Bone marrow aspirate smear — 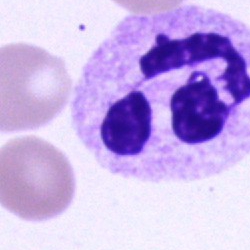
Q: What is shown here?
A: Segmented neutrophil.